Bone marrow smear. Image size 250×250: 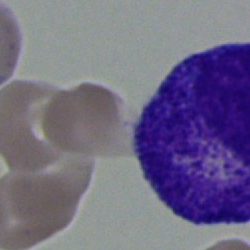

Showing a promyelocyte.